Bone marrow smear. May-Grünwald-Giemsa/Pappenheim stain:
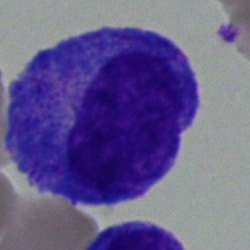
Impression → promyelocyte.